Bone marrow aspirate smear
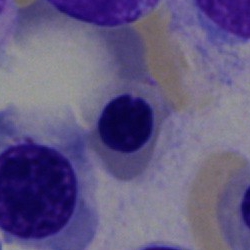
This is a nucleated red cell.